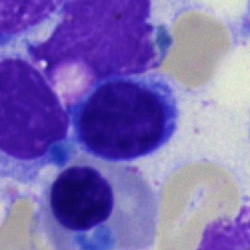Q: What is shown here?
A: A lymphocyte.